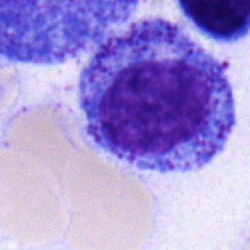 Single-cell crop from a bone marrow smear: promyelocyte.